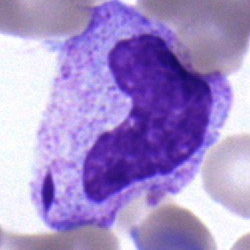
Cell type — band neutrophil.